Bone marrow smear
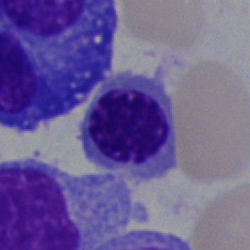

This is a nucleated red blood cell.